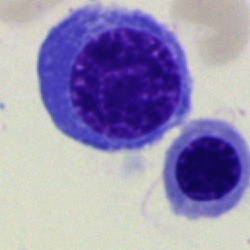

Q: Identify the cell.
A: A normoblast.